Bone marrow aspirate smear: 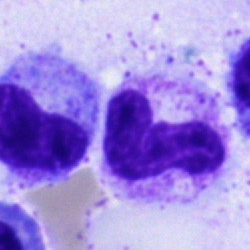
Showing a polymorphonuclear neutrophil.